Peripheral blood smear.
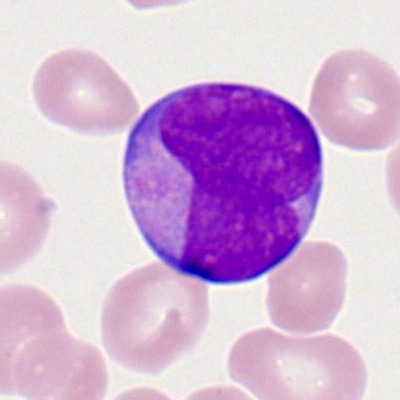

Specimen: peripheral blood film.
Cell: myeloid blast.
Lineage: myeloid.